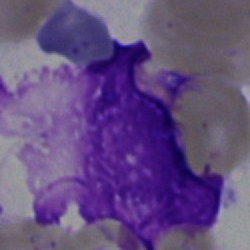
Morphology — artefact.